40× oil immersion · bone marrow aspirate smear
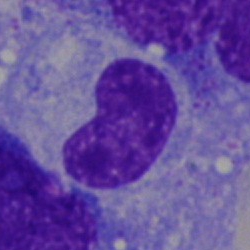Specimen: bone marrow aspirate smear.
Cell: stab cell.
Lineage: myeloid.